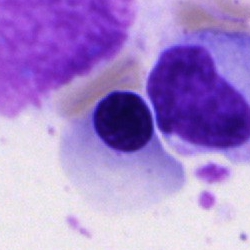

Morphological class: nucleated red cell.